Single-cell crop · peripheral blood smear: 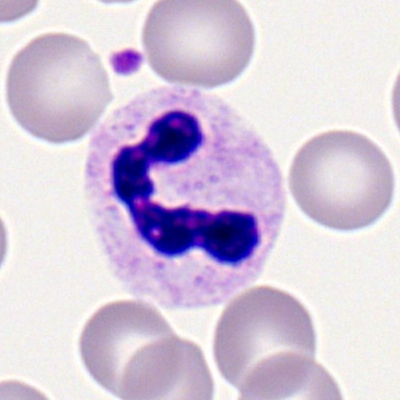
Q: What is the morphological classification of this cell?
A: A neutrophil (segmented).